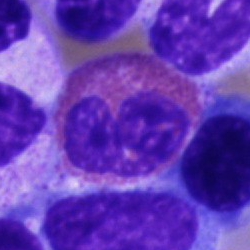
An eosinophilic granulocyte on a bone marrow smear.